Single-cell crop; bone marrow smear; Pappenheim-stained:
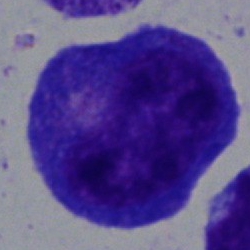 Q: What is the morphological classification of this cell?
A: This is a promyelocyte.